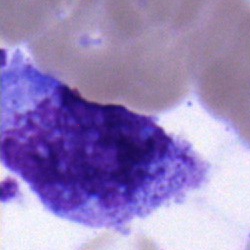 Bone marrow aspirate smear, cell at the center — blast.